Bone marrow smear: 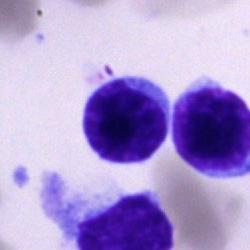

Cell = lymphocyte.